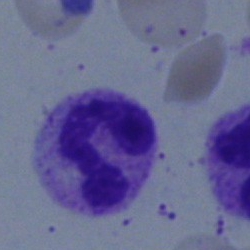

Morphological class — band neutrophil.